400×400 px. Peripheral blood smear: 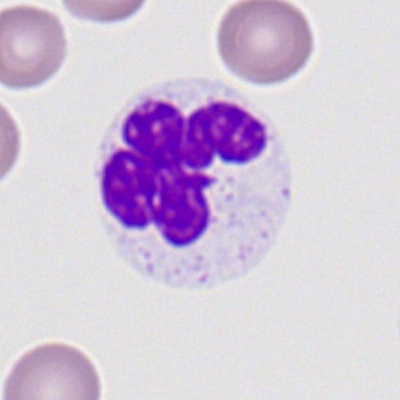
Q: Which cell type is shown here?
A: This is a segmented neutrophil.